Bone marrow smear.
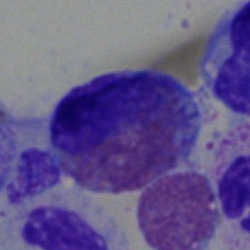 The cell shown is an eosinophil.